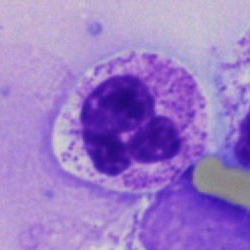

Morphology → neutrophil (segmented).